Bone marrow aspirate smear.
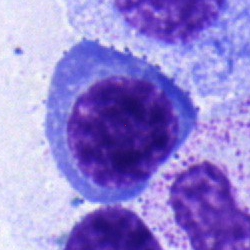Morphology → normoblast.